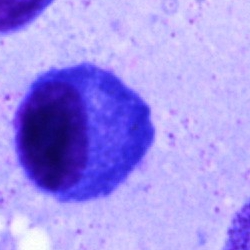
Q: Which cell type is shown here?
A: It is a plasma cell.